Bone marrow aspirate smear. 40× objective, oil immersion — 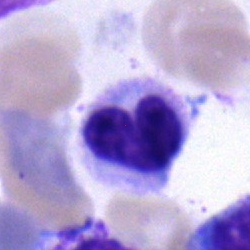{"cell_type": "band neutrophil"}